250×250 · bone marrow smear · single-cell crop — 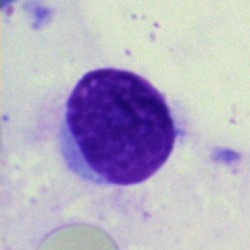
Specimen: bone marrow smear.
Morphological class: artifact.